Bone marrow aspirate smear · cropped around one cell · image size 250×250 — 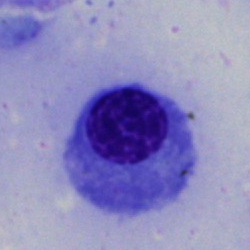

This is a nucleated red cell.